Bone marrow aspirate smear: 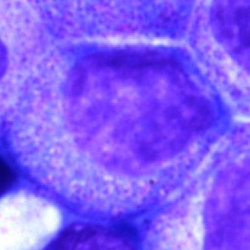 Cell at the center identified as a progranulocyte.